40× objective, oil immersion; bone marrow aspirate smear.
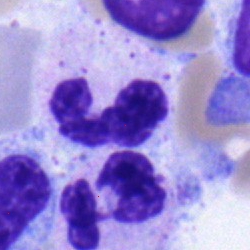
Segmented neutrophil.